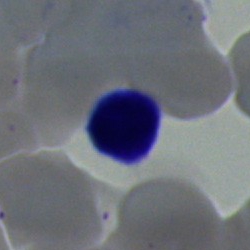 Showing a lymphocyte.